Bone marrow smear.
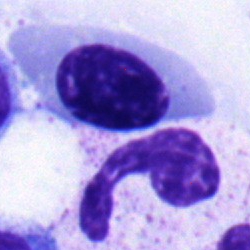

Cell at the center identified as an erythroblast.